Peripheral blood film. Image size 360×363:
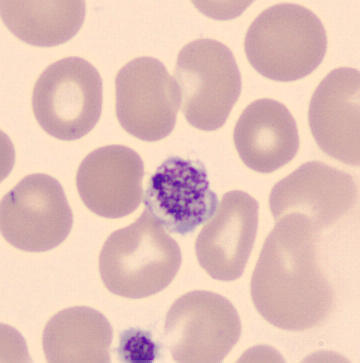

Morphological class = platelet (thrombocyte).